Peripheral blood film: 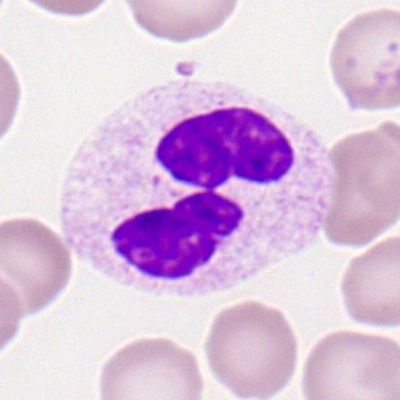
Showing a neutrophil (segmented).